Cell of interest centered in the field. May-Grünwald-Giemsa/Pappenheim stain. Bone marrow smear:
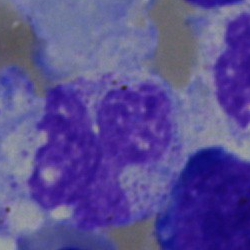 The morphological class is monocyte.